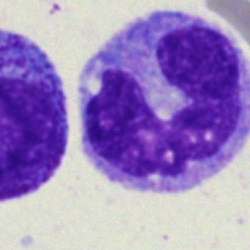Q: Identify the cell.
A: Monocyte.